Bone marrow aspirate smear — 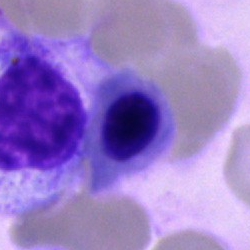

Q: What is shown here?
A: This is a normoblast.